Peripheral blood smear.
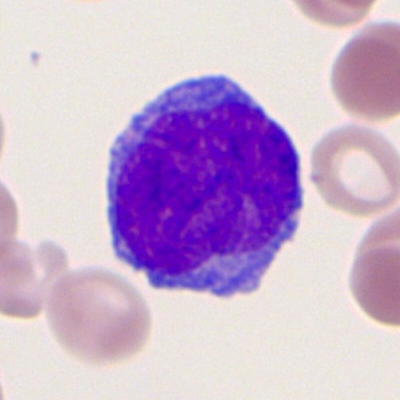Morphological class — myeloblast.